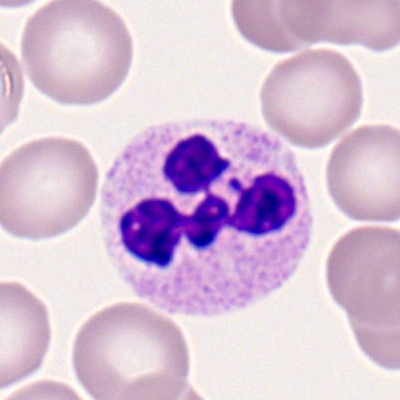Morphological class: segmented neutrophil.